Bone marrow smear · May-Grünwald-Giemsa stain · 250×250 px:
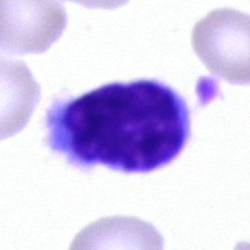 Classification: lymphocyte.